Peripheral blood smear
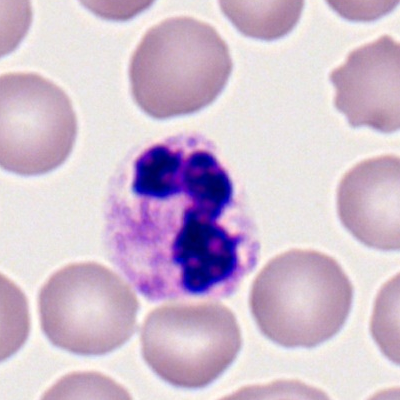Specimen: peripheral blood film.
Morphological class: neutrophil (segmented).
Lineage: myeloid.